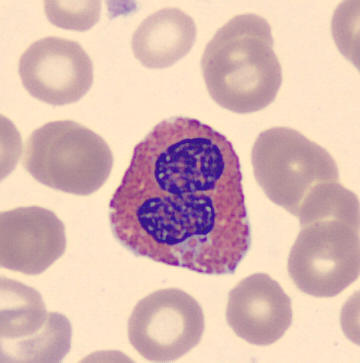Morphology → eosinophil.
Image: Peripheral blood film.